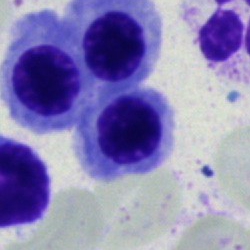

A normoblast on a bone marrow smear.